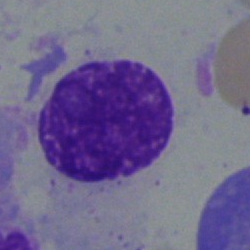

Bone marrow aspirate smear, cell at the center — artifact.